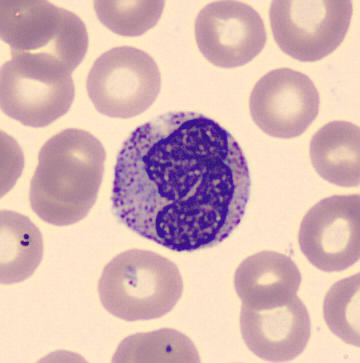 The cell shown is a metamyelocyte.
Image: Peripheral blood smear.